Bone marrow smear:
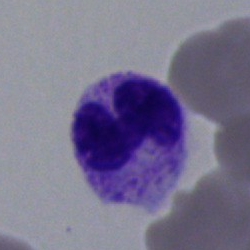 Q: Which cell type is shown here?
A: A segmented neutrophil.